Cell of interest centered in the field; bone marrow smear: 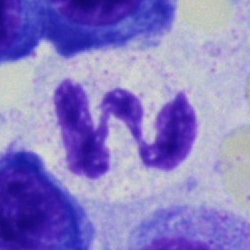 Q: What is the morphological classification of this cell?
A: This is a polymorphonuclear neutrophil.